Bone marrow aspirate smear · brightfield, 40× oil-immersion objective:
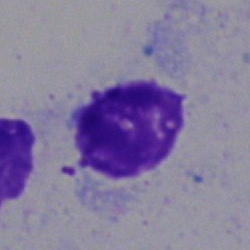 Artifact.